Bone marrow smear. 250×250 px:
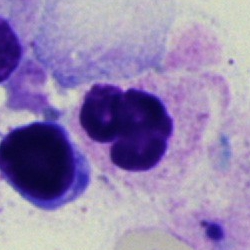

Specimen: bone marrow smear.
Cell type: neutrophil (segmented).